Bone marrow smear.
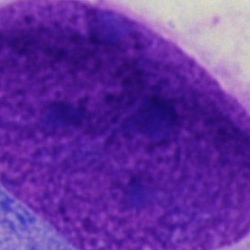

Q: What is shown here?
A: Artefact.